Bone marrow smear.
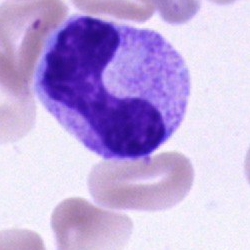 The morphological class is stab cell.